Peripheral blood smear: 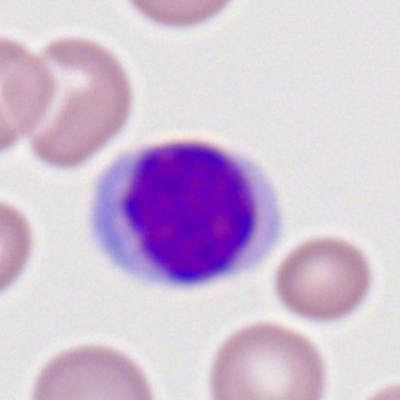

Specimen: peripheral blood smear.
Cell: typical lymphocyte.
Lineage: lymphoid.